Bone marrow aspirate smear — 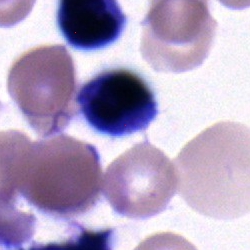

{"cell_type": "lymphocyte"}